40× objective, oil immersion · bone marrow smear: 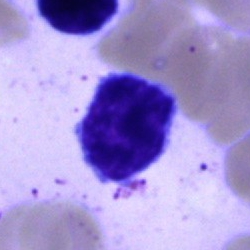

Cell at the center identified as a lymphocyte.